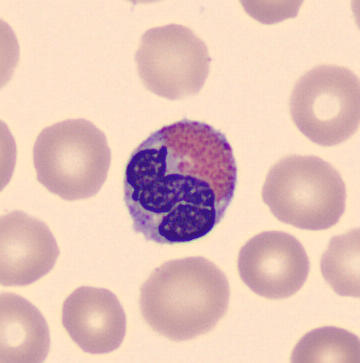 Specimen: peripheral blood smear.
Classification: eosinophilic granulocyte.
Lineage: myeloid.